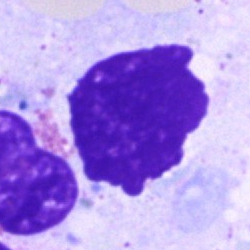 Bone marrow aspirate smear, cell at the center — artefact.